Bone marrow smear; 250×250 px:
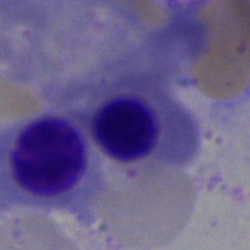

A nucleated red cell.